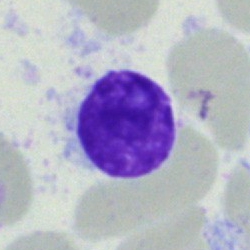Cell at the center identified as an artifact.